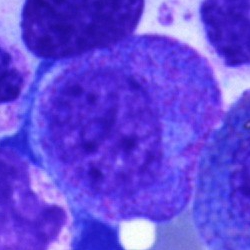Classification: promyelocyte.